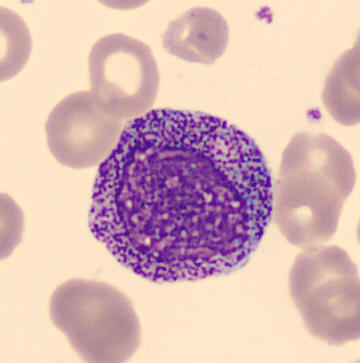

Cell at the center identified as a progranulocyte.
Image: Peripheral blood film. MGG stain.